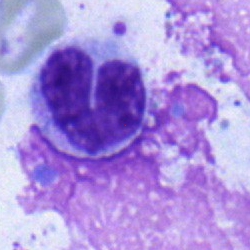{"cell_type": "neutrophil (band)", "lineage": "myeloid"}